Bone marrow aspirate smear:
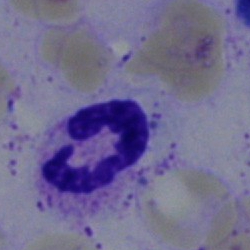
Morphological class: segmented neutrophil.